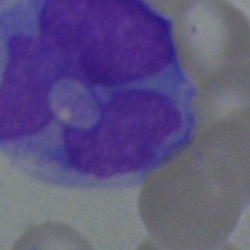Classification = monocyte.